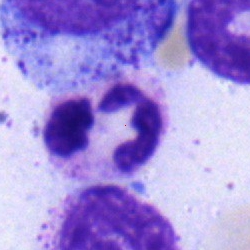Q: What is the morphological classification of this cell?
A: A polymorphonuclear neutrophil.